Bone marrow aspirate smear — 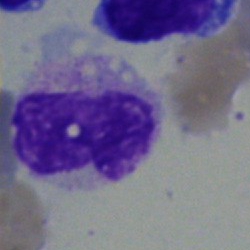 Specimen: bone marrow aspirate smear.
Cell: stab cell.
Lineage: myeloid.